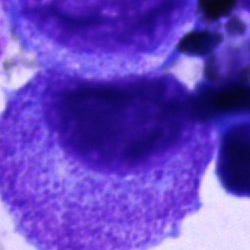
Showing a progranulocyte.